Bone marrow aspirate smear.
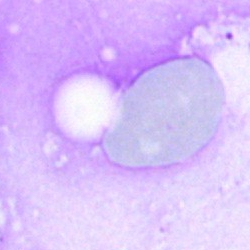 The cell type is artifact.